Pappenheim-stained. Bone marrow smear:
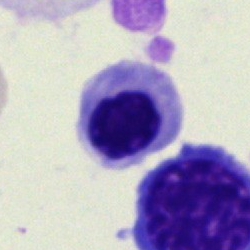Morphology consistent with an erythroblast.